Bone marrow smear. 40× oil immersion. MGG-stained — 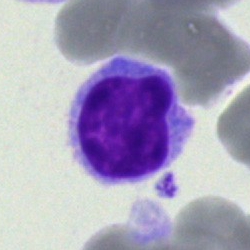 {"cell_type": "lymphocyte"}